Bone marrow aspirate smear — 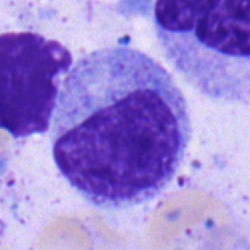

Morphology consistent with a myelocyte.